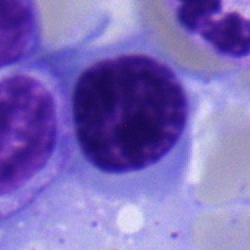Classification = erythroblast.